250 by 250 pixels; 40× oil immersion; bone marrow smear.
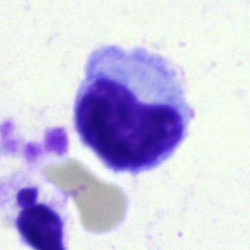
Impression — metamyelocyte.